Bone marrow aspirate smear — 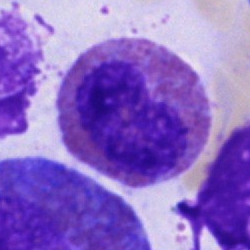
Morphology — eosinophil.